Bone marrow aspirate smear
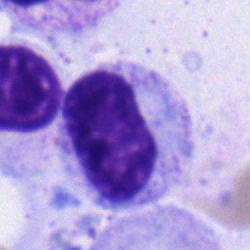

A myelocyte.